Peripheral blood smear · Romanowsky stain · 100× oil immersion, 14.14 px/µm:
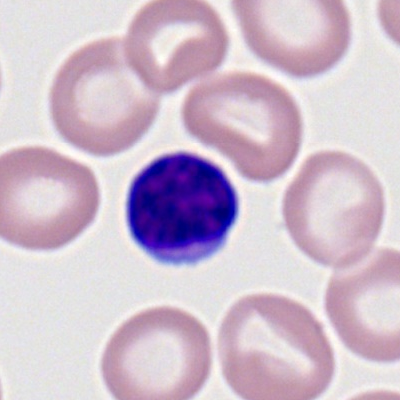
The classification is lymphocyte.